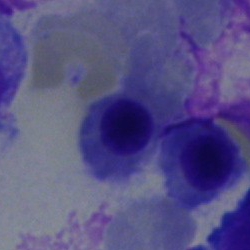

Classification: normoblast.